Single-cell crop · bone marrow aspirate smear · 40× oil immersion.
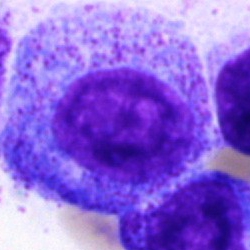

Classification: promyelocyte.